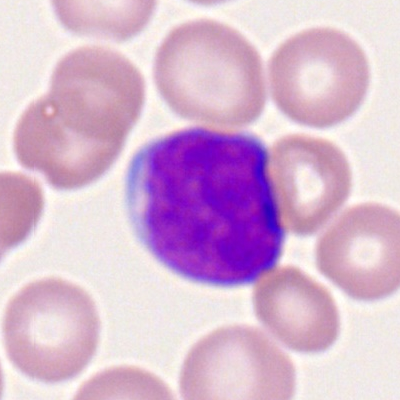
Single-cell crop from a peripheral blood smear: myeloid blast.